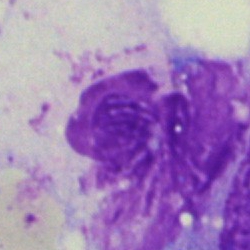 Impression — artefact.